Pappenheim-stained · bone marrow smear
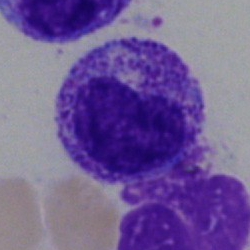

{"cell_type": "metamyelocyte"}